Bone marrow aspirate smear.
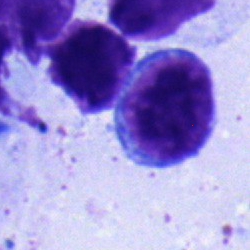The cell type is lymphocyte.